Bone marrow smear · May-Grünwald-Giemsa/Pappenheim stain
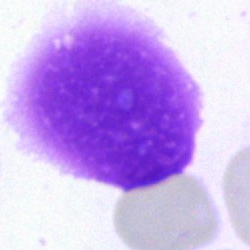Q: What is shown here?
A: It is an artifact.